Bone marrow smear:
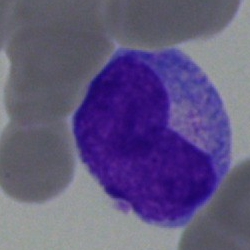 Monocyte.